Peripheral blood film.
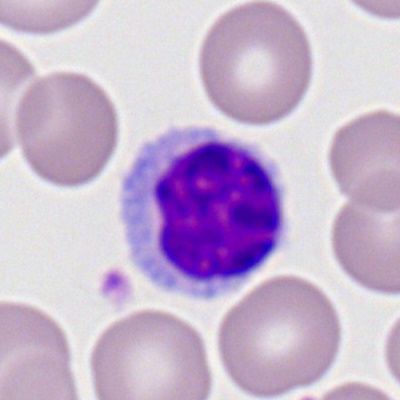
Showing a lymphocyte.